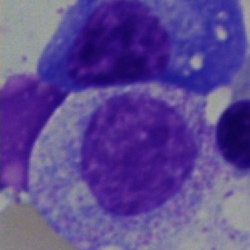
Bone marrow smear showing a myelocyte.